Bone marrow aspirate smear:
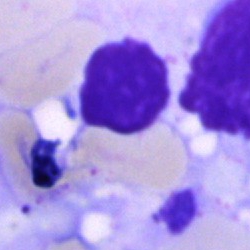 The cell shown is an artifact.